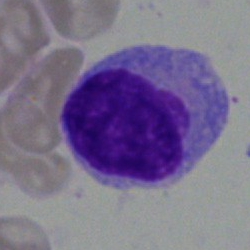 Impression — monocyte.